Bone marrow aspirate smear
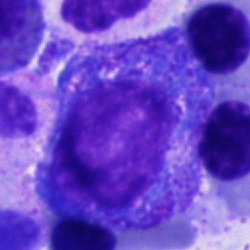
Q: Identify the cell.
A: A progranulocyte.